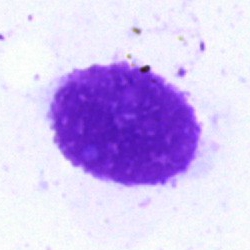An artefact.